Bone marrow aspirate smear:
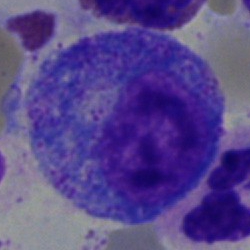{"cell_type": "progranulocyte"}